Bone marrow aspirate smear:
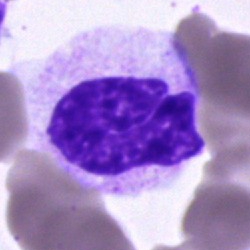
Q: Which cell type is shown here?
A: Unidentifiable cell.